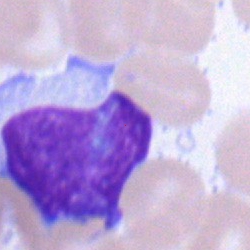Classification = lymphocyte.